250×250. Bone marrow aspirate smear
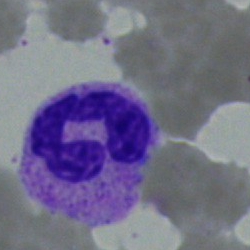
Specimen: bone marrow aspirate smear.
Cell: polymorphonuclear neutrophil.